Bone marrow smear. 250 by 250 pixels — 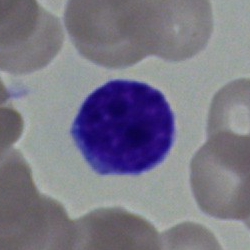This is a lymphocyte.